Bone marrow smear
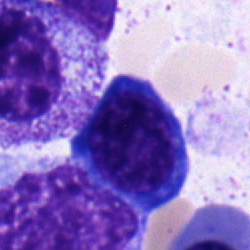 Morphology consistent with a normoblast.